Pappenheim-stained. Bone marrow smear:
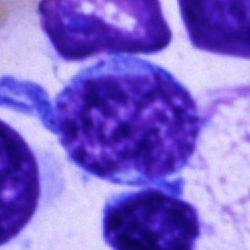
A blast cell.